Bone marrow aspirate smear:
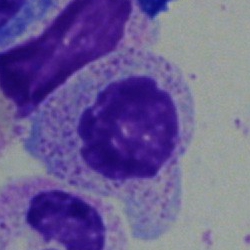Morphological class: myelocyte.